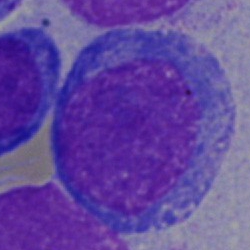

The classification is blast cell.